Bone marrow smear — 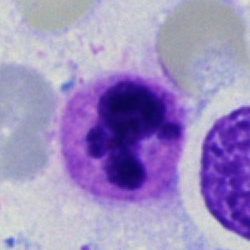

Morphological class = neutrophil (segmented).